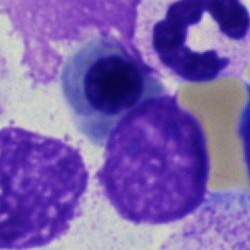
Normoblast.